Bone marrow aspirate smear — 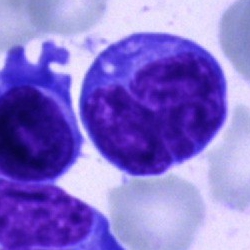 The cell type is blast.